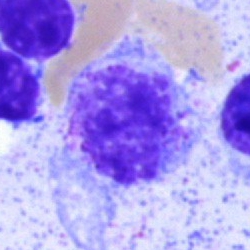
This is an artefact.